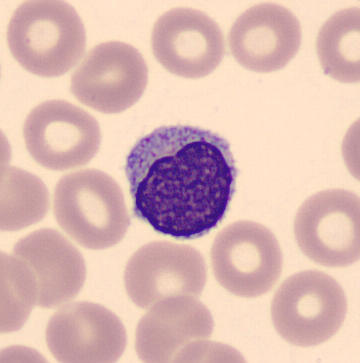 Showing a lymphocyte.

Preparation: Peripheral blood smear · CellaVision DM96 digital cell image.